Bone marrow smear.
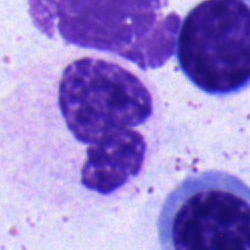 {"cell_type": "polymorphonuclear neutrophil", "lineage": "myeloid"}